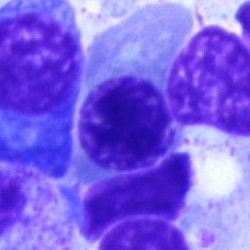Normoblast.